Bone marrow aspirate smear. May-Grünwald-Giemsa/Pappenheim stain:
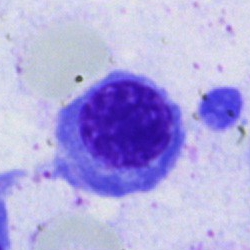
Impression → normoblast.